250 by 250 pixels. Bone marrow aspirate smear — 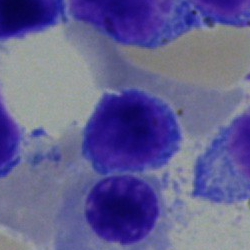

{"cell_type": "lymphocyte"}